Bone marrow aspirate smear.
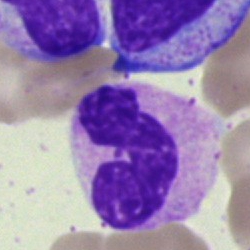 Morphology consistent with a polymorphonuclear neutrophil.